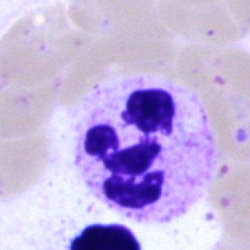
Morphological class = segmented neutrophil.